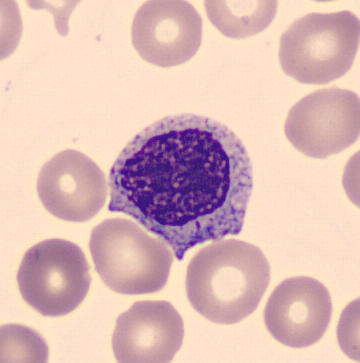

Q: Identify the cell.
A: This is a myelocyte.

Acquisition: Peripheral blood smear.